May-Grünwald-Giemsa/Pappenheim stain. 250×250. Bone marrow smear:
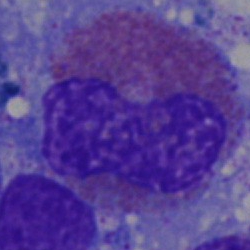

Impression → eosinophilic granulocyte.